Single-cell crop · 40× objective, oil immersion · bone marrow aspirate smear — 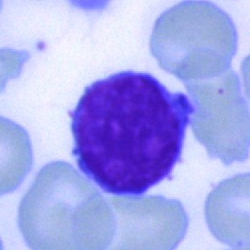

Lymphocyte.